Brightfield microscopy, 40× oil immersion. Bone marrow aspirate smear: 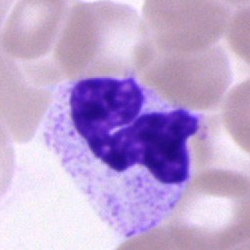 Cell — polymorphonuclear neutrophil.